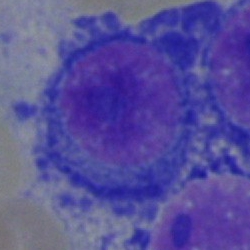

Specimen: bone marrow aspirate smear.
Cell type: plasma cell.
Lineage: lymphoid.